May-Grünwald-Giemsa stain. Bone marrow aspirate smear.
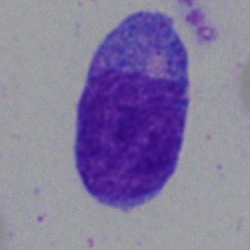The cell shown is a lymphocyte.